Bone marrow smear · May-Grünwald-Giemsa/Pappenheim stain — 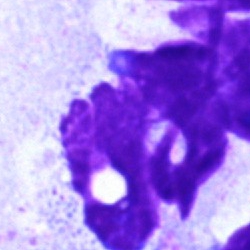This is an artifact.